Bone marrow smear; Pappenheim-stained; cropped around one cell: 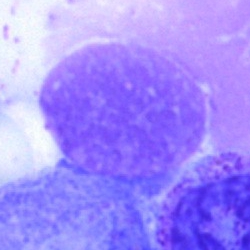 Q: What is shown here?
A: Artifact.